Bone marrow smear
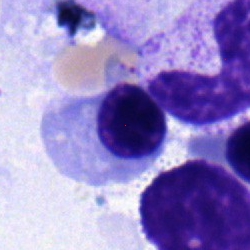

This is a nucleated red blood cell.